May-Grünwald-Giemsa stain · bone marrow aspirate smear · image size 250×250 — 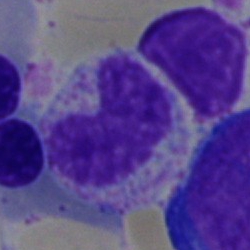
Showing a metamyelocyte.